Peripheral blood film.
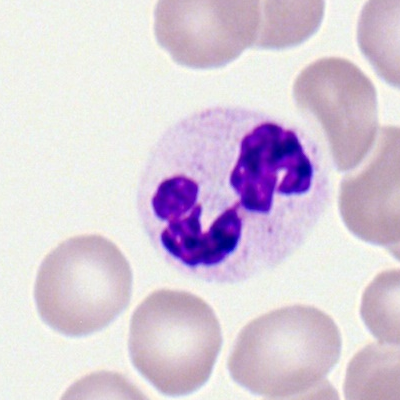Specimen: peripheral blood smear.
Classification: neutrophil (segmented).
Lineage: myeloid.